Bone marrow smear.
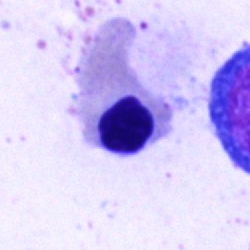Cell type — normoblast.